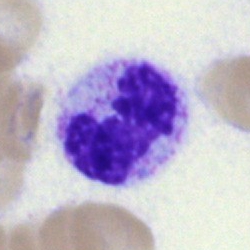 Classification: segmented neutrophil.